Bone marrow smear; 250×250 px; MGG-stained: 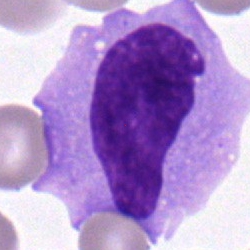
{"cell_type": "monocyte"}